Bone marrow aspirate smear
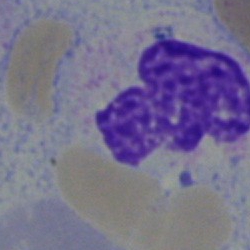
Showing a neutrophil (segmented).